250×250; bone marrow smear:
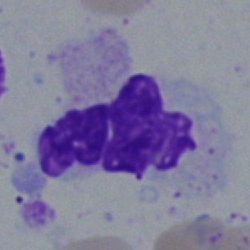
A polymorphonuclear neutrophil.